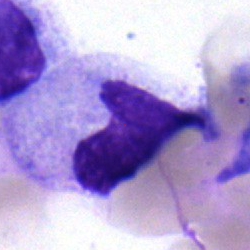

Q: What is shown here?
A: Neutrophil (band).